Bone marrow aspirate smear · cropped around one cell
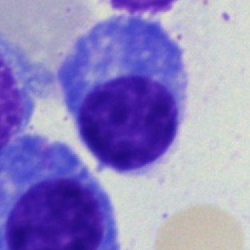
Plasma cell.